Bone marrow smear:
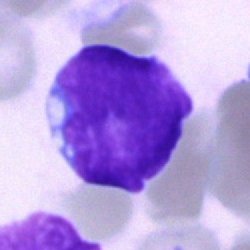

A blast cell.